Bone marrow smear:
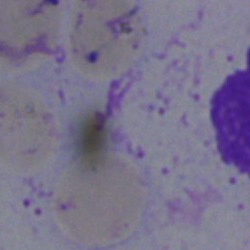

Specimen: bone marrow smear.
Classification: artefact.